Bone marrow smear; Pappenheim-stained:
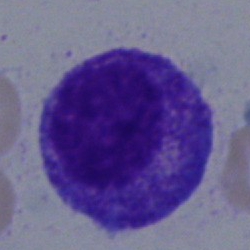Q: What type of cell is this?
A: This is a progranulocyte.